Single-cell crop · 250×250 · bone marrow smear — 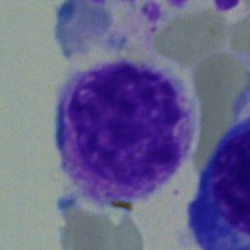

Cell — faggot cell.